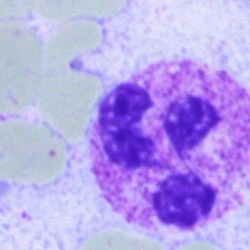

This is a polymorphonuclear neutrophil.